Bone marrow aspirate smear: 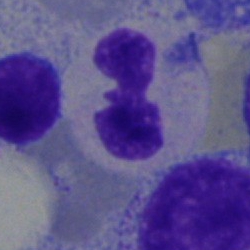
Cell at the center identified as a neutrophil (segmented).